Bone marrow aspirate smear:
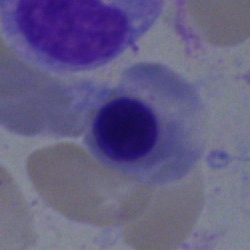 Morphology consistent with a nucleated red cell.